40× oil immersion · bone marrow smear · May-Grünwald-Giemsa/Pappenheim stain.
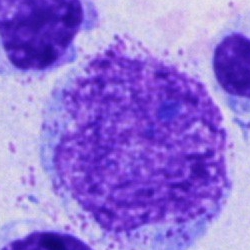 Morphology consistent with an artifact.